Bone marrow smear: 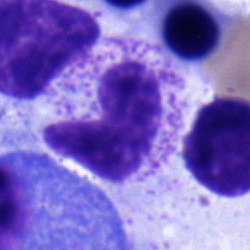 {"cell_type": "metamyelocyte", "lineage": "myeloid"}